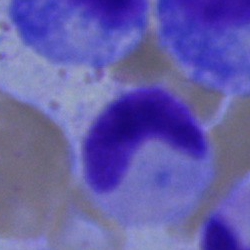
A band neutrophil.